Bone marrow smear — 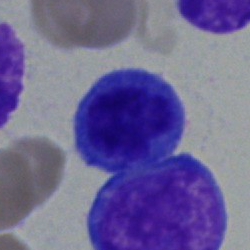 Q: What is shown here?
A: A lymphocyte.